Bone marrow aspirate smear.
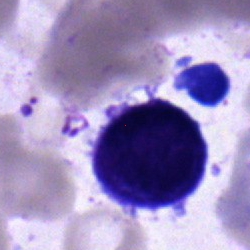
Q: What cell is this?
A: A blast.